Bone marrow smear.
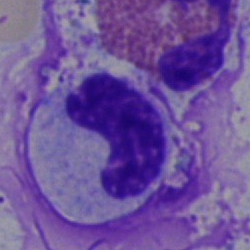

Specimen: bone marrow aspirate smear.
Cell: neutrophil (band).
Lineage: myeloid.